Bone marrow aspirate smear; Pappenheim-stained — 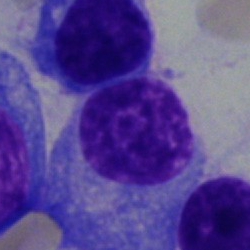Showing a plasmacyte.